Romanowsky stain · peripheral blood smear
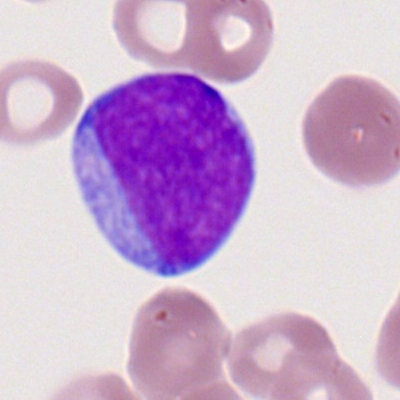 Q: What is shown here?
A: It is a myeloblast.